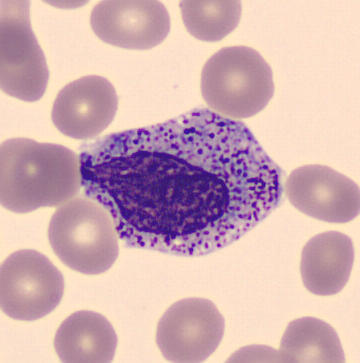The cell shown is a myelocyte.
Imaged on a CellaVision DM96 analyser. Peripheral blood film. 360×363 px.